Bone marrow aspirate smear — 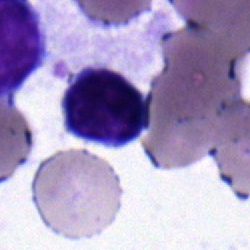

Morphology — lymphocyte.